Bone marrow smear
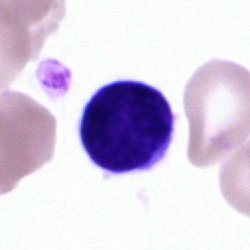Impression — lymphocyte.